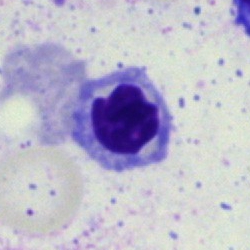

Bone marrow aspirate smear, cell at the center — nucleated red cell.